250×250 px; brightfield microscopy, 40× oil immersion; bone marrow smear: 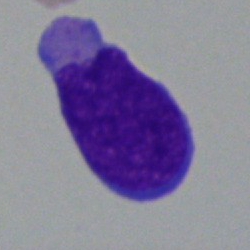

Morphology consistent with a blast.